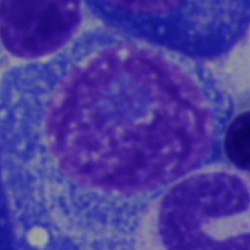A plasmacyte on a bone marrow smear.